Bone marrow smear:
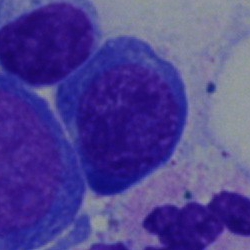 Specimen: bone marrow aspirate smear.
Cell: pronormoblast.
Lineage: erythroid.